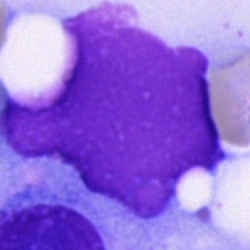

{"cell_type": "artifact"}